Bone marrow aspirate smear. Cell of interest centered in the field. 40× oil immersion:
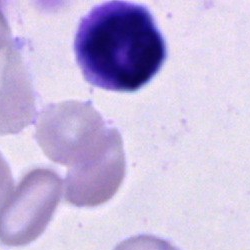
Q: Which cell type is shown here?
A: An unidentifiable cell.